40× objective, oil immersion · May-Grünwald-Giemsa stain · bone marrow aspirate smear
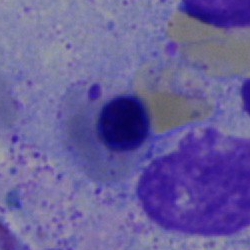Nucleated red cell.